Peripheral blood film. MGG stain — 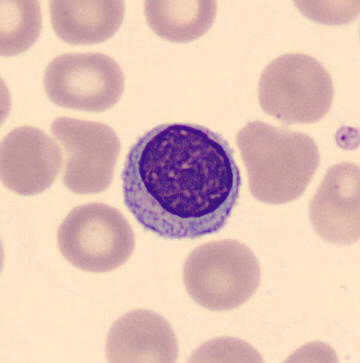

Cell at the center identified as a lymphocyte.